250×250. Bone marrow aspirate smear: 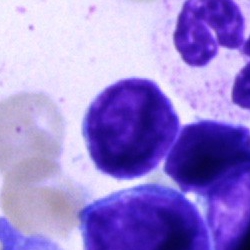

Cell at the center identified as a lymphocyte.